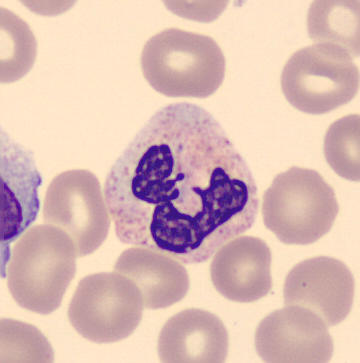Impression — polymorphonuclear neutrophil.